Bone marrow smear
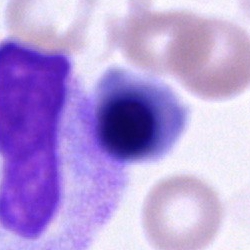Q: What type of cell is this?
A: Nucleated red cell.